Bone marrow smear. 40× oil immersion — 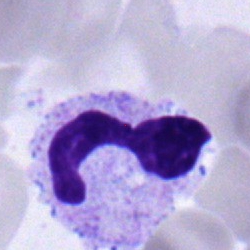Q: What type of cell is this?
A: A neutrophil (segmented).